Bone marrow smear.
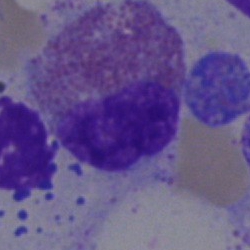

Eosinophil.